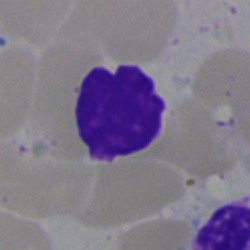Q: What is shown here?
A: An artefact.